Bone marrow aspirate smear
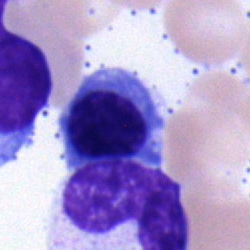 Normoblast.